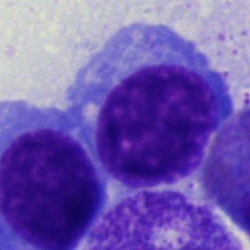

The cell type is normoblast.